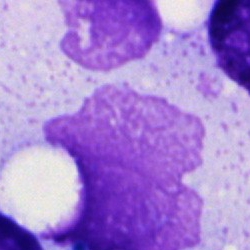 An artifact on a bone marrow smear.